Bone marrow smear:
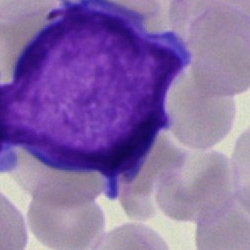
The cell shown is a blast.